Cropped around one cell · peripheral blood smear.
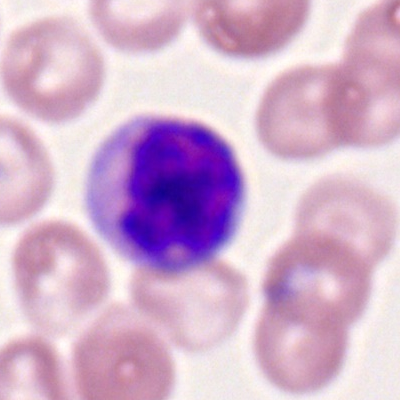Cell at the center identified as a lymphocyte.